Peripheral blood film: 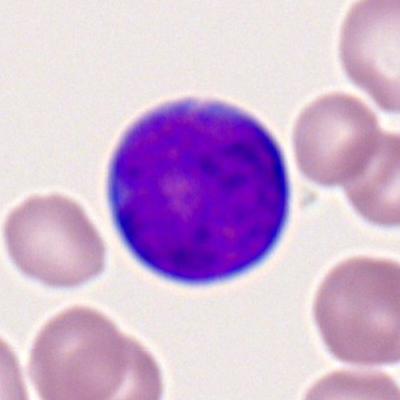
Specimen: peripheral blood smear.
Morphological class: myeloid blast.
Lineage: myeloid.